Bone marrow smear: 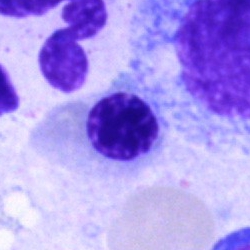Morphology → normoblast.